Bone marrow aspirate smear.
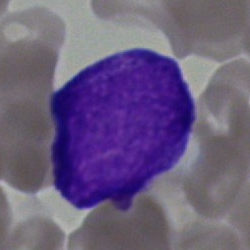 The cell shown is a blast.